Bone marrow smear · cell of interest centered in the field: 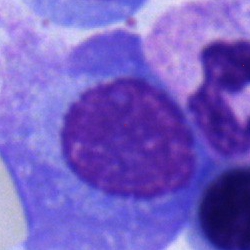

Impression — plasma cell.